Bone marrow smear — 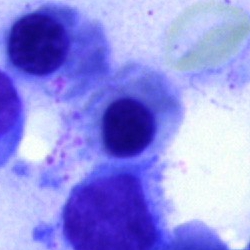

The cell type is normoblast.